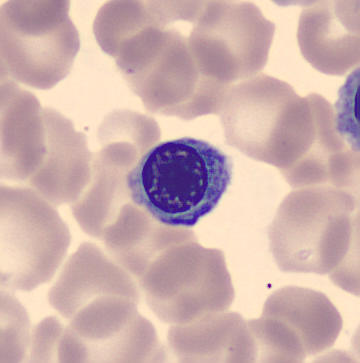Peripheral blood smear. Q: What cell is this?
A: This is a nucleated red cell.